40× objective, oil immersion · single-cell crop · bone marrow smear — 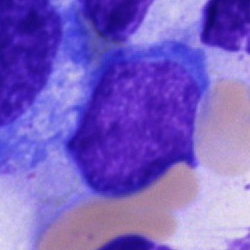

Q: What is the morphological classification of this cell?
A: It is a blast.